Bone marrow smear · 250×250 px
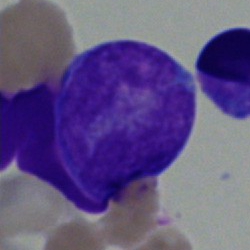
The cell shown is a blast.